Bone marrow aspirate smear.
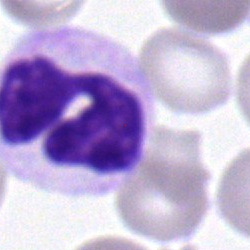 Morphology → neutrophil (segmented).